40× oil immersion · 250×250 px · bone marrow aspirate smear
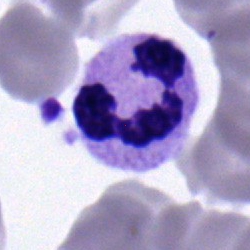
Cell at the center identified as a polymorphonuclear neutrophil.